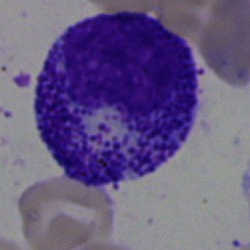
Specimen: bone marrow smear.
Classification: progranulocyte.
Lineage: myeloid.